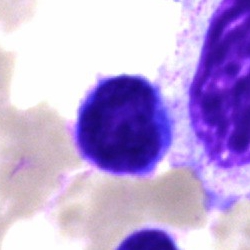

Cell type = lymphocyte.